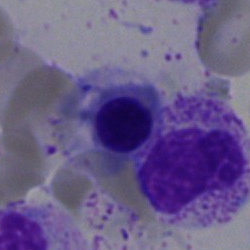Bone marrow aspirate smear, cell at the center — nucleated red blood cell.